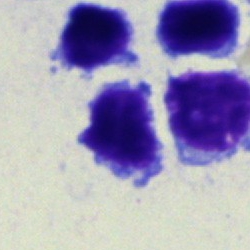Single-cell crop from a bone marrow smear: lymphocyte.